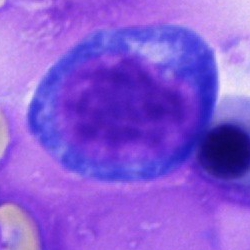
Q: Identify the cell.
A: It is a proerythroblast.